Pappenheim-stained. Bone marrow aspirate smear. Field centered on one cell — 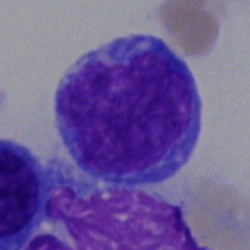 Morphological class — blast.